Cropped around one cell. Romanowsky-type stain. Peripheral blood film: 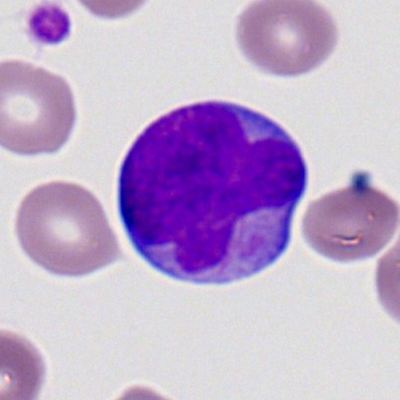 Morphology consistent with a myeloid blast.